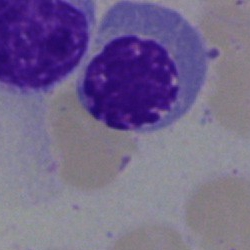Q: What type of cell is this?
A: A nucleated red blood cell.